Bone marrow smear
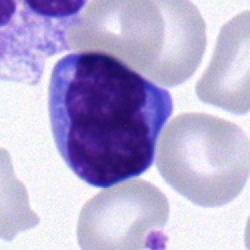 The cell shown is a lymphocyte.